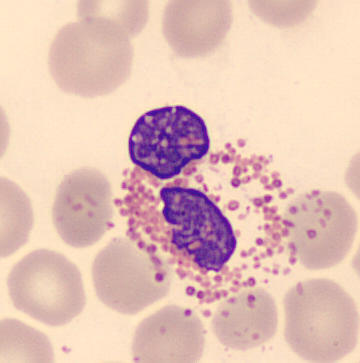 Cell at the center identified as an eosinophilic granulocyte. Peripheral blood film; automated cell imaging (CellaVision DM96).